Cropped around one cell · bone marrow smear:
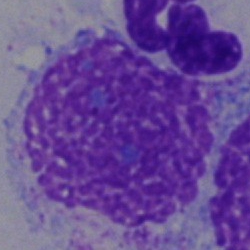Specimen: bone marrow aspirate smear.
Cell: artefact.